MGG-stained; bone marrow aspirate smear.
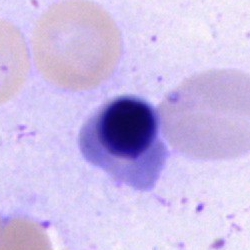 Cell = nucleated red cell.